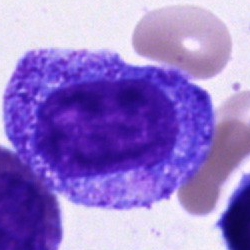
Q: What is shown here?
A: This is a progranulocyte.